Bone marrow smear:
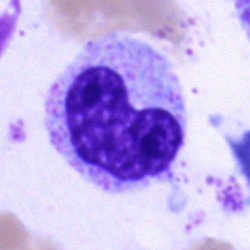 Metamyelocyte.